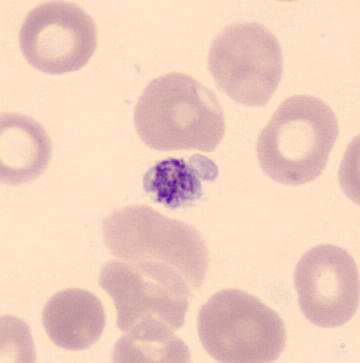Q: What is shown here?
A: A platelet.
Peripheral blood smear.